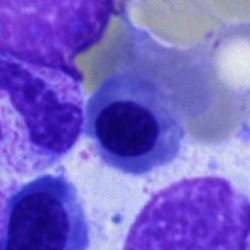 Cell = erythroblast.